Bone marrow aspirate smear — 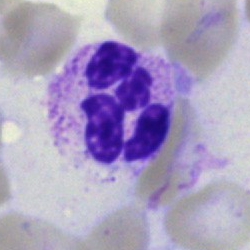 Q: What type of cell is this?
A: A polymorphonuclear neutrophil.